Bone marrow aspirate smear. May-Grünwald-Giemsa/Pappenheim stain. Brightfield, 40× oil-immersion objective.
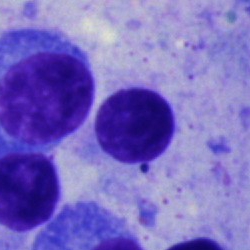Morphology — lymphocyte.